Bone marrow smear.
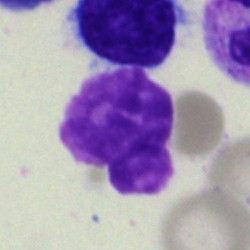

Morphology — artefact.